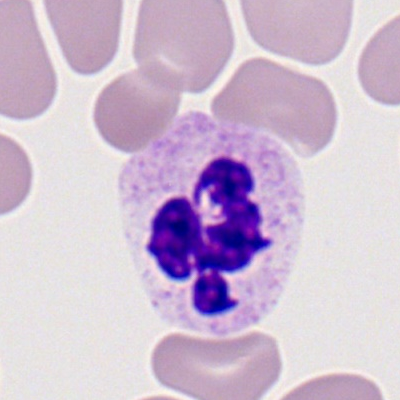 Q: What is the morphological classification of this cell?
A: It is a polymorphonuclear neutrophil.